Brightfield microscopy, 40× oil immersion · bone marrow aspirate smear: 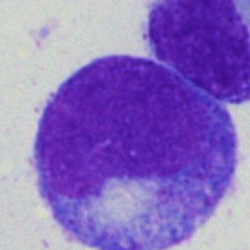
Morphological class — progranulocyte.